Bone marrow aspirate smear. 40× objective, oil immersion. Image size 250×250: 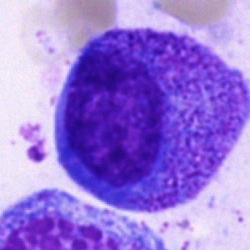Morphology consistent with a progranulocyte.